Bone marrow smear: 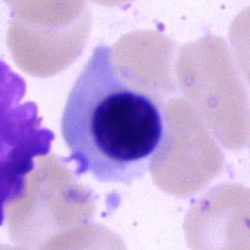Nucleated red blood cell.